Brightfield microscopy, 40× oil immersion · bone marrow aspirate smear.
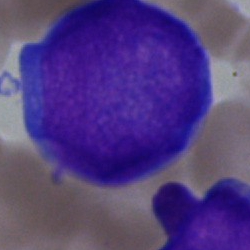

Blast cell.